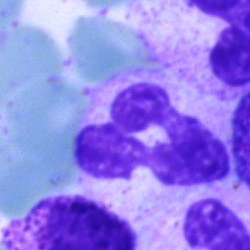
Specimen: bone marrow aspirate smear.
Cell: segmented neutrophil.